Bone marrow aspirate smear: 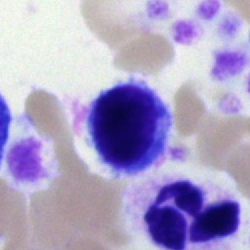
This is a lymphocyte.